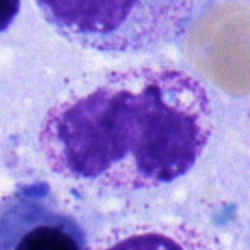Morphology → band-form neutrophil.